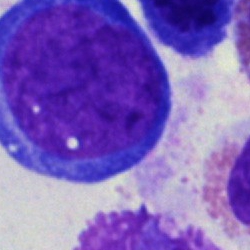
Morphological class: proerythroblast.